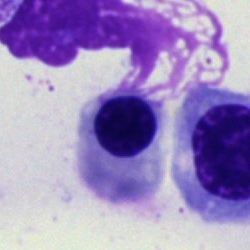

Classification = nucleated red cell.